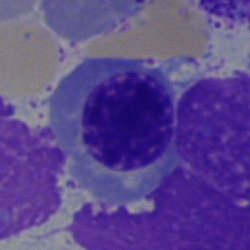Morphology consistent with a nucleated red blood cell.